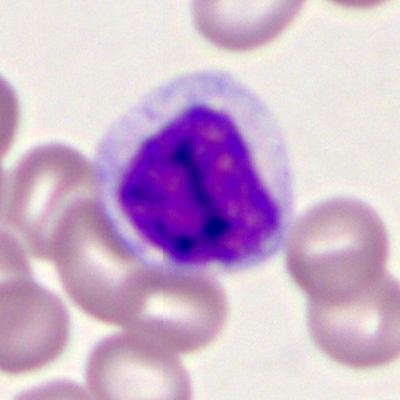

Peripheral blood film, cell at the center — typical lymphocyte.